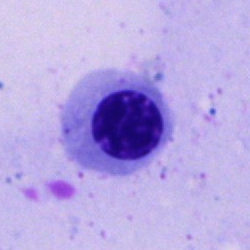 Nucleated red blood cell.